Brightfield, 40× oil-immersion objective; bone marrow aspirate smear:
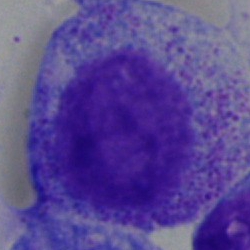 Q: What is shown here?
A: A progranulocyte.